Bone marrow smear.
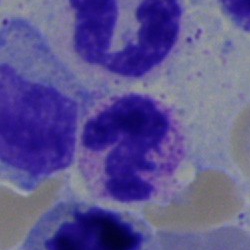

Classification = neutrophil (segmented).